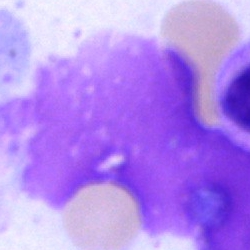An artifact.